Peripheral blood film; cropped around one cell.
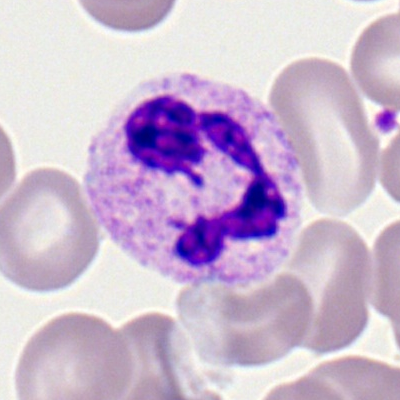
A neutrophil (segmented).